Image size 250×250. Bone marrow aspirate smear: 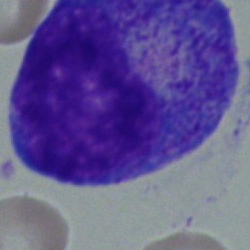Cell at the center identified as a progranulocyte.